Bone marrow aspirate smear; 40× objective, oil immersion; field centered on one cell:
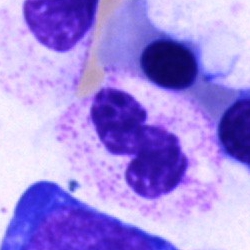 The cell is neutrophil (segmented).